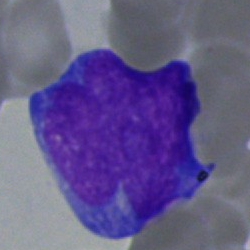 Specimen: bone marrow smear.
Cell: blast.